Bone marrow aspirate smear — 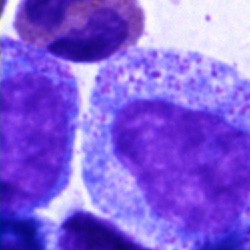

Specimen: bone marrow aspirate smear.
Classification: promyelocyte.